Bone marrow smear.
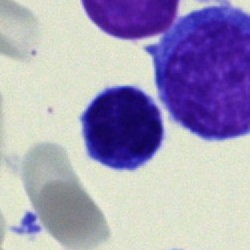
The cell type is lymphocyte.